Bone marrow smear
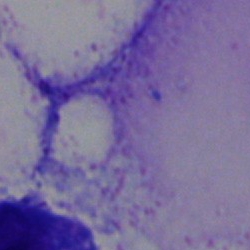
Morphology consistent with an artifact.